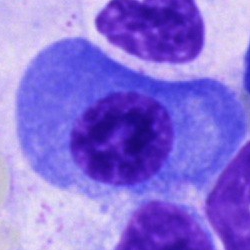
Q: Which cell type is shown here?
A: A plasmacyte.